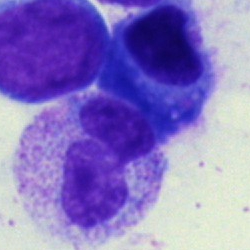
Specimen: bone marrow smear.
Classification: polymorphonuclear neutrophil.
Lineage: myeloid.